Image size 250×250; bone marrow aspirate smear.
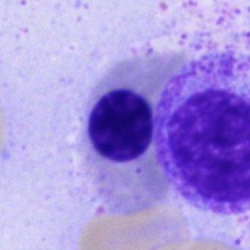Morphology consistent with a normoblast.